Peripheral blood smear. 100× oil immersion, 14.14 px/µm.
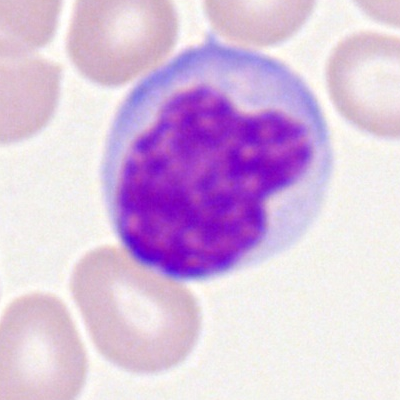
The cell shown is a monocyte.